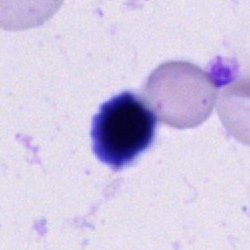
Classification: unidentifiable cell.